250×250 px. Bone marrow smear. Brightfield, 40× oil-immersion objective
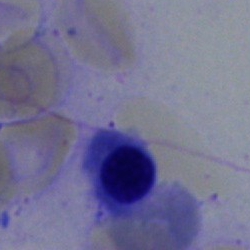
An erythroblast.